MGG-stained · bone marrow aspirate smear · brightfield, 40× oil-immersion objective — 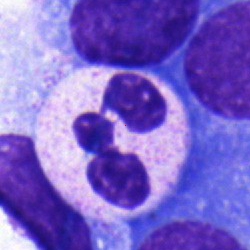 The cell is polymorphonuclear neutrophil.